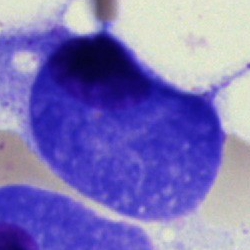

A plasma cell on a bone marrow smear.